250×250 px · bone marrow smear — 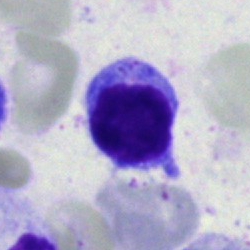 Cell at the center identified as a lymphocyte.